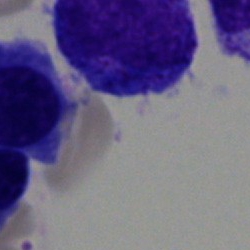

Bone marrow smear showing an unidentifiable cell.